Bone marrow aspirate smear:
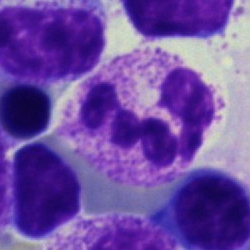 Morphology — segmented neutrophil.